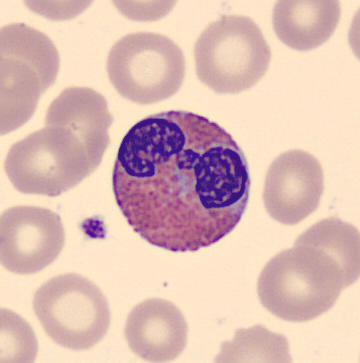
Cell — eosinophilic granulocyte.